40× objective, oil immersion; bone marrow aspirate smear
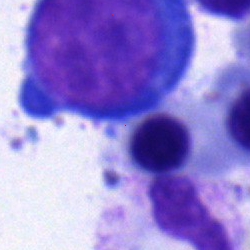 Impression → nucleated red blood cell.